Bone marrow aspirate smear; cell of interest centered in the field — 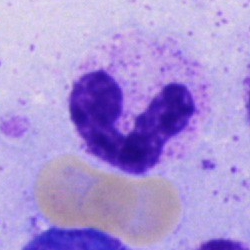
A stab cell.